Bone marrow aspirate smear.
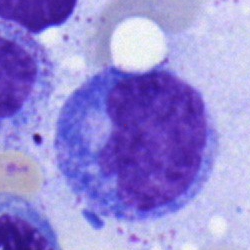
Cell — monocyte.